Bone marrow aspirate smear: 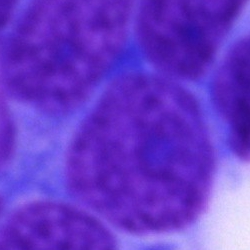

Q: Identify the cell.
A: It is an unidentifiable cell.